Cell of interest centered in the field. 40× objective, oil immersion. Bone marrow smear.
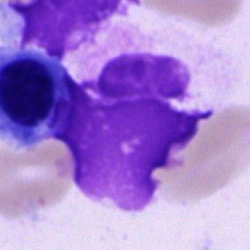Cell at the center identified as an artifact.